Image size 250×250. Bone marrow aspirate smear. Cropped around one cell:
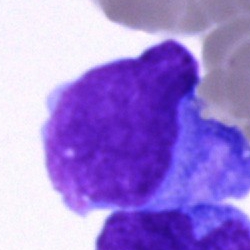 Cell: blast cell.